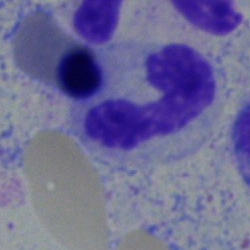 Cell at the center identified as a neutrophil (segmented).